Peripheral blood film.
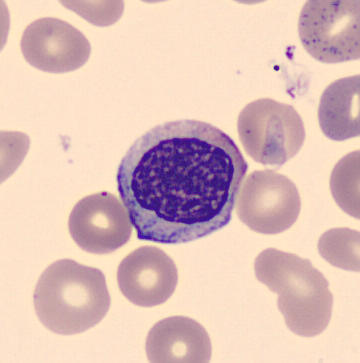

Identified as a myelocyte.